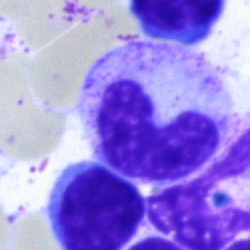 Cell type: band neutrophil.